Bone marrow smear; field centered on one cell.
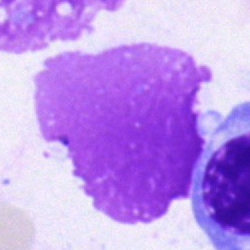
Morphology — artifact.